Bone marrow smear
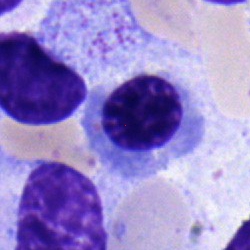
The cell is nucleated red cell.